Bone marrow smear.
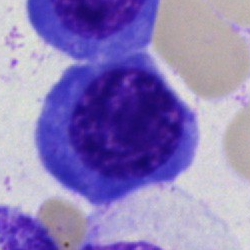Normoblast.